Peripheral blood smear.
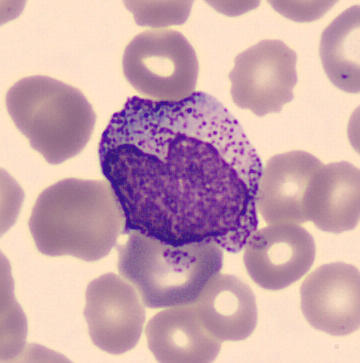

Q: What is the morphological classification of this cell?
A: A promyelocyte.